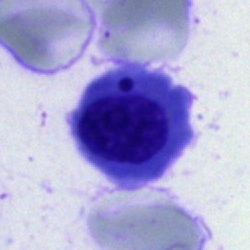
Morphology → nucleated red cell.